Bone marrow smear.
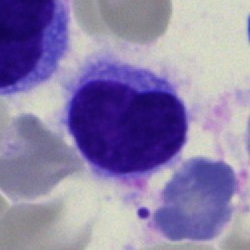 This is a hairy cell.